Image size 250×250 · bone marrow smear — 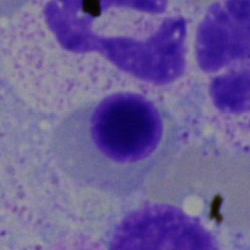Specimen: bone marrow smear.
Cell: erythroblast.
Lineage: erythroid.